Peripheral blood smear:
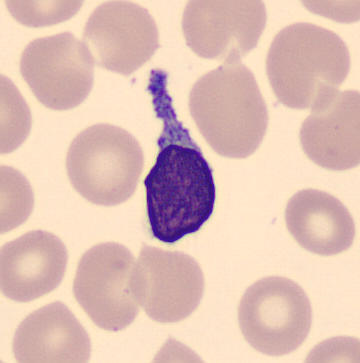Morphology — lymphocyte.